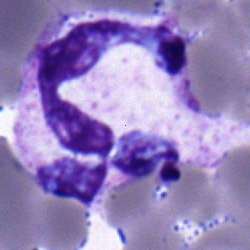

Cell: neutrophil (segmented).